Bone marrow aspirate smear: 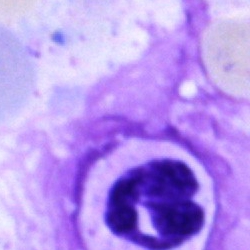 Specimen: bone marrow aspirate smear.
Cell type: neutrophil (segmented).